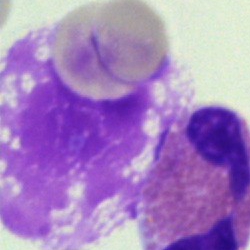
Cell = artifact.